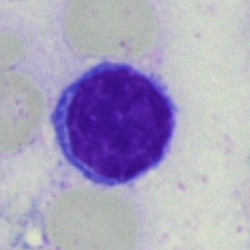 Q: What cell is this?
A: It is a lymphocyte.